Bone marrow aspirate smear:
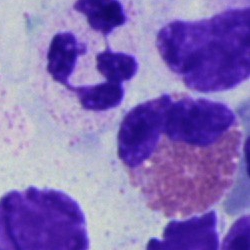
Specimen: bone marrow aspirate smear.
Cell: eosinophil.